Cell of interest centered in the field · bone marrow aspirate smear.
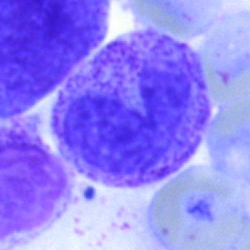

Morphology — neutrophil (segmented).